Bone marrow smear — 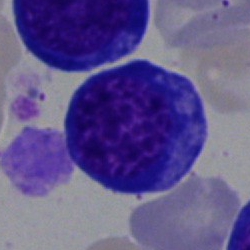Impression → nucleated red cell.